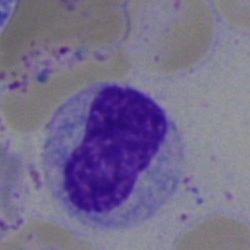Impression → stab cell.